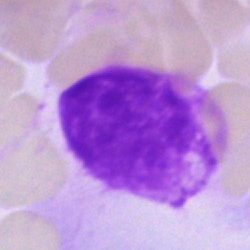

Q: What is shown here?
A: It is an artifact.